Brightfield, 40× oil-immersion objective · May-Grünwald-Giemsa/Pappenheim stain · bone marrow smear
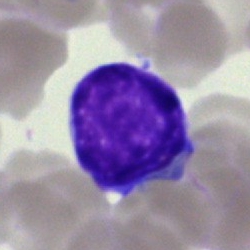 Morphology consistent with a lymphocyte.